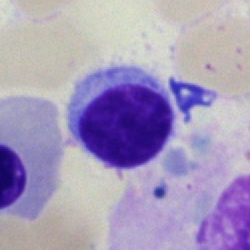

Specimen: bone marrow smear.
Morphological class: lymphocyte.